Bone marrow smear.
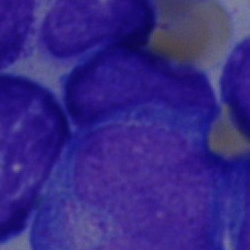 This is a blast.